Bone marrow aspirate smear:
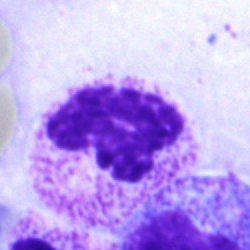This is a neutrophil (segmented).